May-Grünwald-Giemsa/Pappenheim stain; bone marrow smear; 250×250 px.
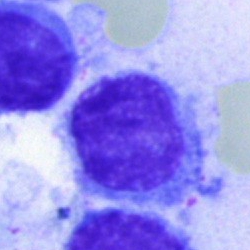
Impression — hairy cell.